40× objective, oil immersion. Bone marrow smear
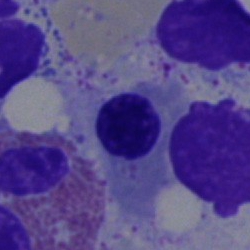 This is a nucleated red cell.